Peripheral blood smear
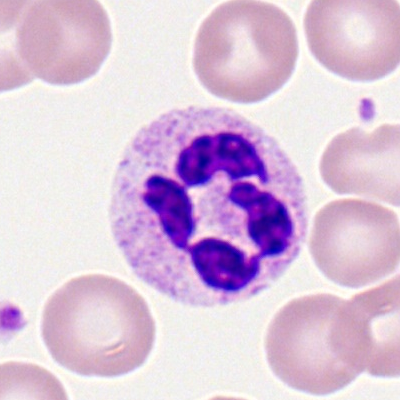
Q: Identify the cell.
A: It is a polymorphonuclear neutrophil.